Pappenheim-stained. Bone marrow smear. Brightfield microscopy, 40× oil immersion:
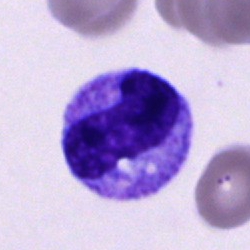
Q: What type of cell is this?
A: A band neutrophil.